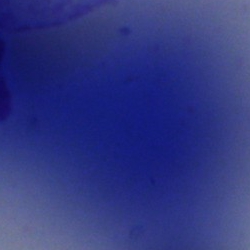This is an artefact.